Peripheral blood film; single-cell crop; image size 400×400
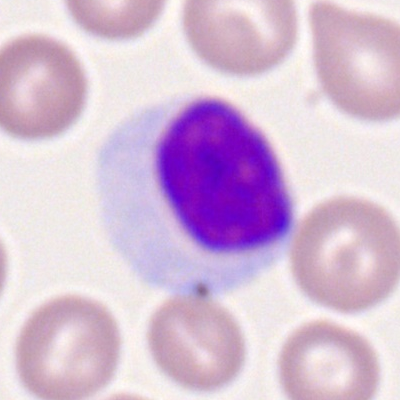

Morphology — lymphocyte.